May-Grünwald-Giemsa stain · bone marrow smear:
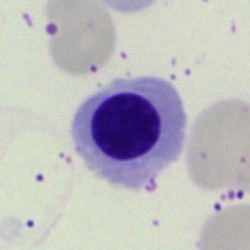Classification = erythroblast.